Bone marrow smear.
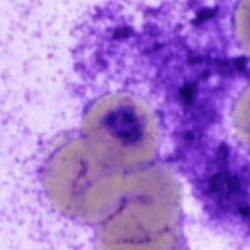
Q: What is the morphological classification of this cell?
A: A promyelocyte.